Bone marrow aspirate smear:
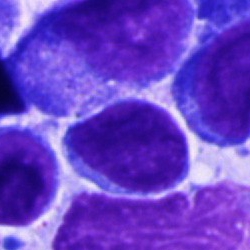

Morphological class — lymphocyte.